Bone marrow aspirate smear · field centered on one cell
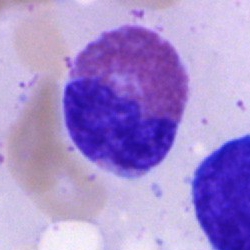Eosinophil.